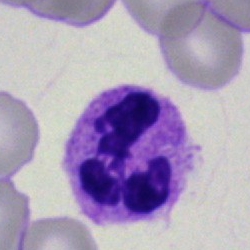Morphology — polymorphonuclear neutrophil.